Bone marrow aspirate smear:
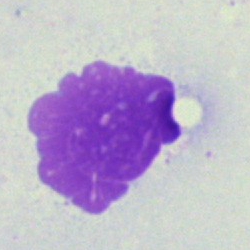Q: What is shown here?
A: An artifact.